Single-cell crop · bone marrow aspirate smear: 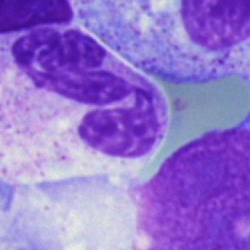 Morphology consistent with a segmented neutrophil.